Bone marrow aspirate smear; 250 by 250 pixels.
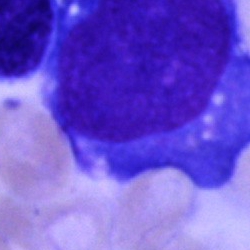Specimen: bone marrow aspirate smear.
Cell type: blast.